Bone marrow smear:
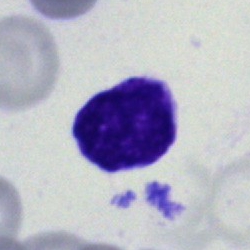
A blast.